Cropped around one cell; bone marrow smear:
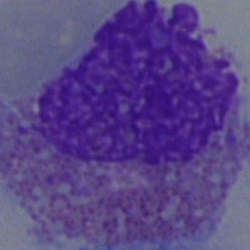

This is an eosinophilic granulocyte.